250×250. Bone marrow aspirate smear.
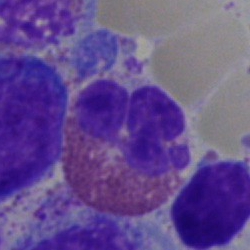

An eosinophilic granulocyte.